Peripheral blood smear.
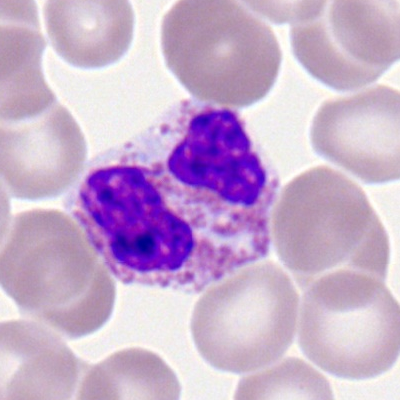
Specimen: peripheral blood smear.
Classification: eosinophilic granulocyte.
Lineage: myeloid.